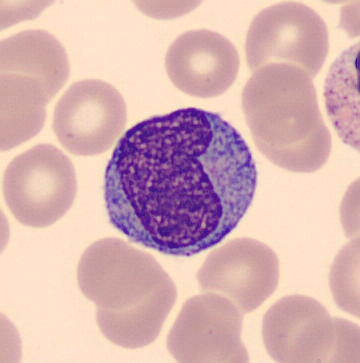

The cell is monocyte.